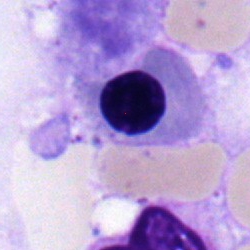 Morphological class — nucleated red blood cell.